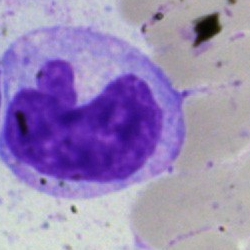

Classification — monocyte.